250×250. Bone marrow smear.
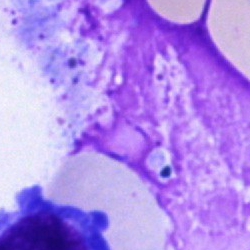Specimen: bone marrow smear.
Morphological class: artefact.